Bone marrow aspirate smear.
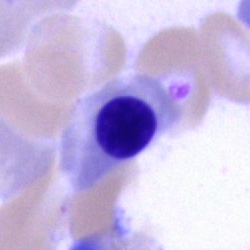{"cell_type": "nucleated red cell"}